Bone marrow aspirate smear
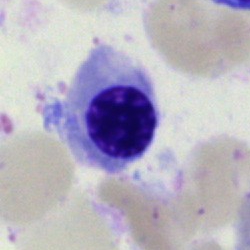 Cell — erythroblast.